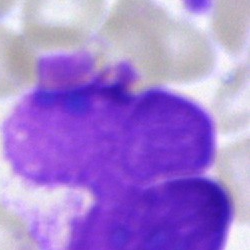
Morphological class: artifact.